Bone marrow smear; May-Grünwald-Giemsa/Pappenheim stain.
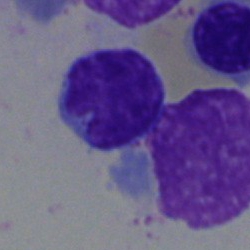
Showing a lymphocyte.